Bone marrow aspirate smear. Brightfield, 40× oil-immersion objective. May-Grünwald-Giemsa stain:
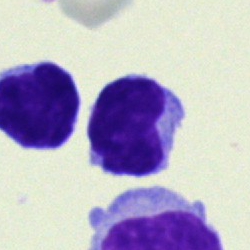 Q: What is the morphological classification of this cell?
A: A lymphocyte.